Bone marrow aspirate smear · cell of interest centered in the field · 250×250 px.
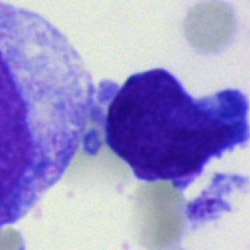

Cell type: lymphocyte.